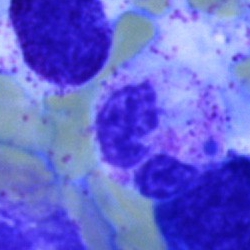Morphology — segmented neutrophil.